Brightfield, 40× oil-immersion objective · bone marrow smear
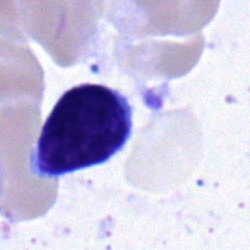Cell: lymphocyte.